Bone marrow aspirate smear
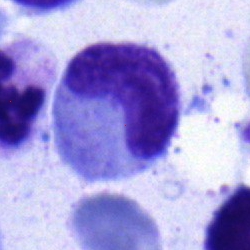Specimen: bone marrow smear.
Classification: band neutrophil.